Bone marrow smear — 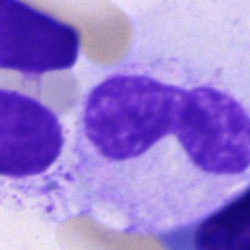This is a metamyelocyte.